250×250 px. Bone marrow smear:
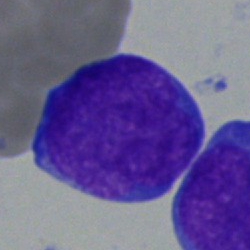Specimen: bone marrow smear.
Morphological class: blast cell.